Bone marrow smear
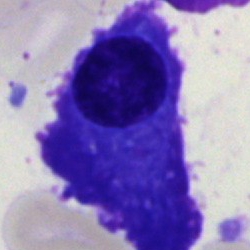
Cell at the center identified as a plasmacyte.